Bone marrow aspirate smear
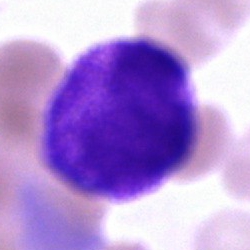 A blast.